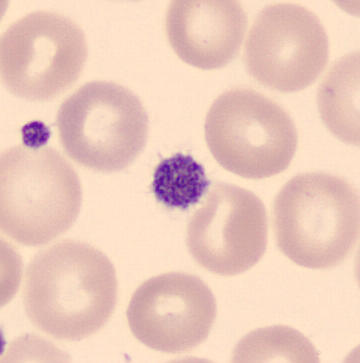
Q: What is this?
A: It is a thrombocyte.